Bone marrow aspirate smear.
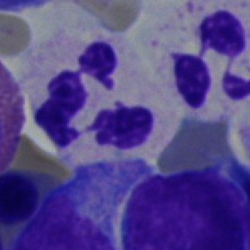
Specimen: bone marrow aspirate smear.
Cell: neutrophil (segmented).
Lineage: myeloid.